Bone marrow smear. 250×250 px
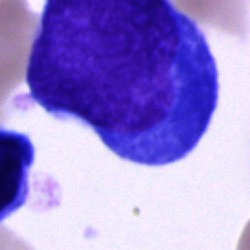

This is a blast cell.